400 by 400 pixels. Peripheral blood film:
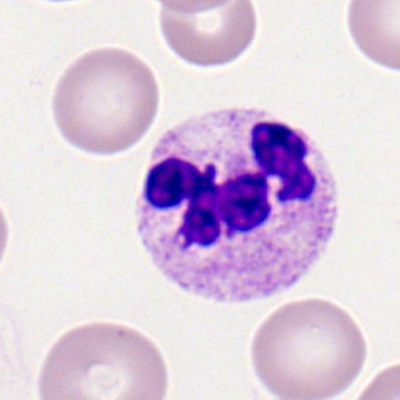 The cell shown is a neutrophil (segmented).